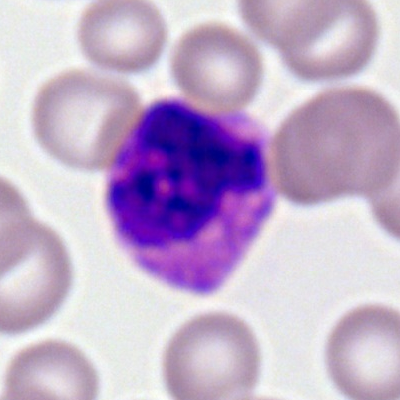

The morphological class is basophilic granulocyte.